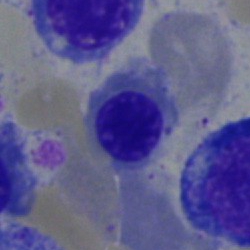Q: What cell is this?
A: A nucleated red cell.